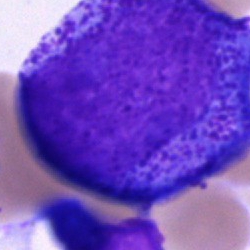

Q: Which cell type is shown here?
A: Promyelocyte.